Bone marrow aspirate smear
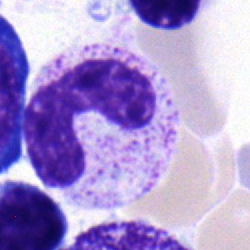 The morphological class is band-form neutrophil.